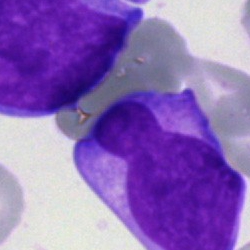Cell — blast.